Bone marrow smear: 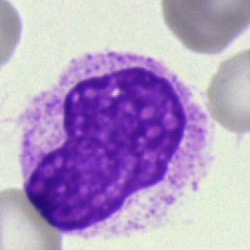 Q: What is shown here?
A: Artefact.